Bone marrow aspirate smear — 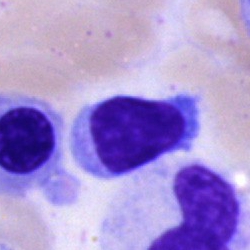 Morphology consistent with a lymphocyte.